Bone marrow aspirate smear.
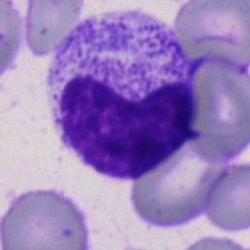

Classification: metamyelocyte.